Bone marrow smear: 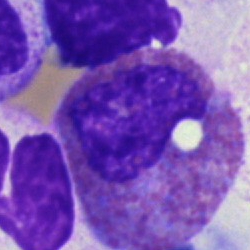

Classification: eosinophil.